40× oil immersion · bone marrow aspirate smear: 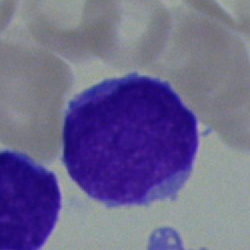

Q: Identify the cell.
A: A blast.